Peripheral blood smear.
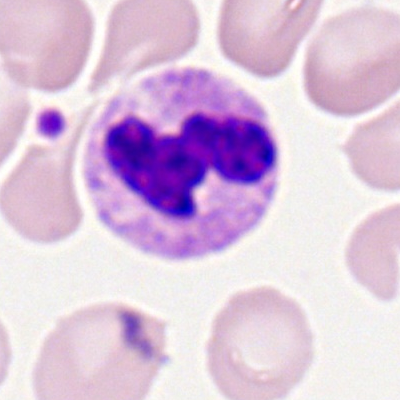Classification = segmented neutrophil.